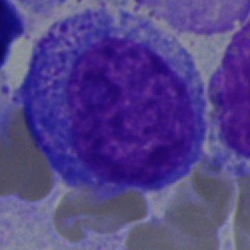 Morphological class = progranulocyte.